MGG-stained · bone marrow smear.
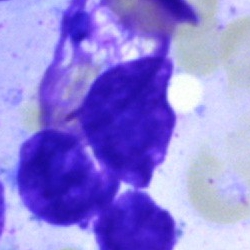Cell at the center identified as an artifact.